Brightfield microscopy, 40× oil immersion. Bone marrow smear.
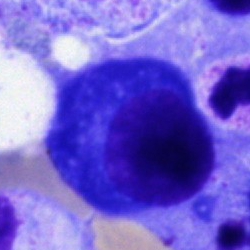Morphology consistent with a plasmacyte.